Brightfield microscopy, 40× oil immersion. May-Grünwald-Giemsa stain. Bone marrow smear:
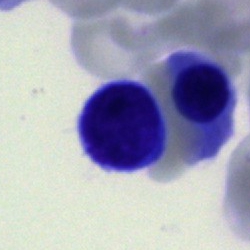
{"cell_type": "lymphocyte", "lineage": "lymphoid"}